Single-cell crop · bone marrow aspirate smear: 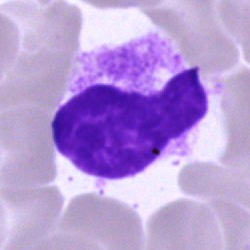 This is a neutrophil (segmented).